Bone marrow aspirate smear; field centered on one cell; 250 by 250 pixels: 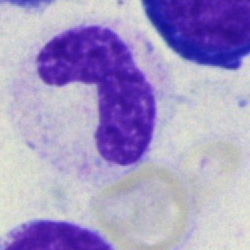Morphological class — band-form neutrophil.